Bone marrow aspirate smear: 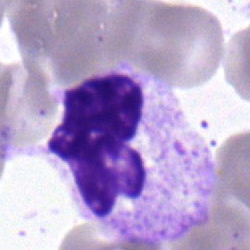

Cell: segmented neutrophil.